Bone marrow smear:
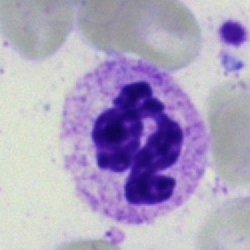

Cell = segmented neutrophil.